Brightfield, 40× oil-immersion objective · bone marrow aspirate smear — 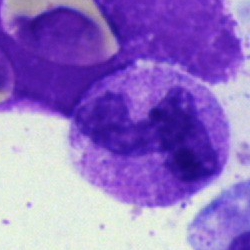

Cell at the center identified as a polymorphonuclear neutrophil.